Bone marrow aspirate smear. May-Grünwald-Giemsa/Pappenheim stain. Brightfield microscopy, 40× oil immersion.
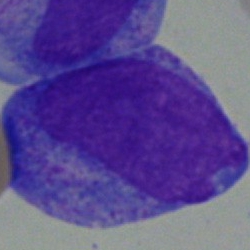

The cell shown is a promyelocyte.